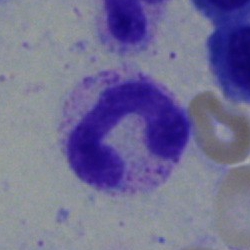

Stab cell.